Bone marrow smear:
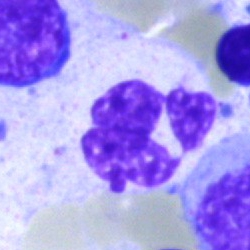
This is a segmented neutrophil.